Bone marrow aspirate smear · Pappenheim-stained: 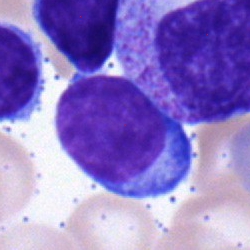

Showing a lymphocyte.